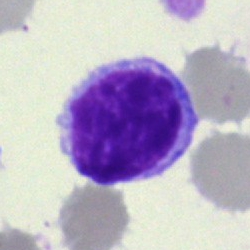 This is a lymphocyte.